Bone marrow smear · MGG-stained.
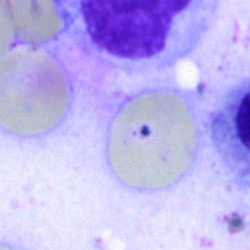

Q: What is shown here?
A: An artefact.